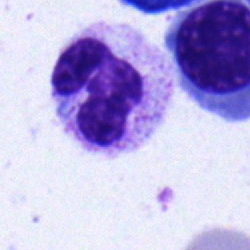 A polymorphonuclear neutrophil on a bone marrow smear.